Bone marrow smear · 250 by 250 pixels: 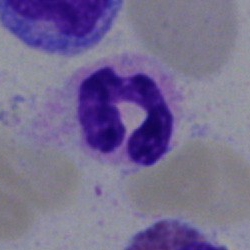This is a neutrophil (segmented).